Bone marrow smear.
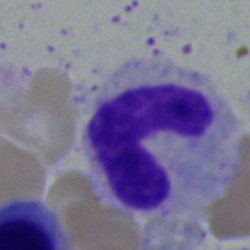Q: Identify the cell.
A: A band-form neutrophil.